May-Grünwald-Giemsa stain · 40× objective, oil immersion · bone marrow aspirate smear: 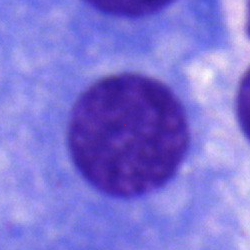

Impression — plasma cell.